Bone marrow smear: 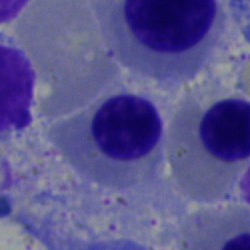The cell type is erythroblast.